Bone marrow aspirate smear; 250×250; 40× oil immersion — 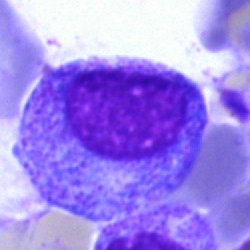 Specimen: bone marrow smear.
Cell: promyelocyte.
Lineage: myeloid.